Bone marrow aspirate smear
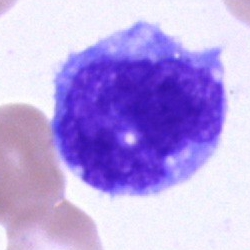The cell shown is a monocyte.